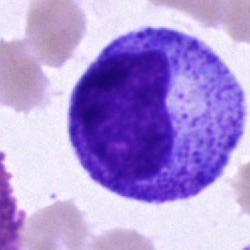
Cell type: progranulocyte.